Bone marrow smear:
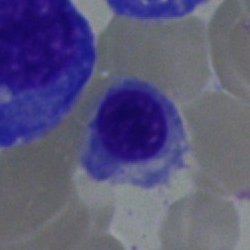 Classification: erythroblast.